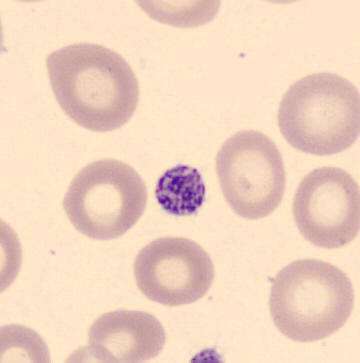Identified as a thrombocyte. Image: Peripheral blood film; 360×363.